Bone marrow aspirate smear.
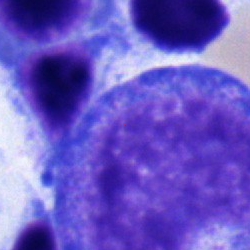
Q: What is shown here?
A: A promyelocyte.